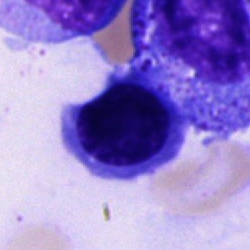
Unidentifiable cell.